Bone marrow smear
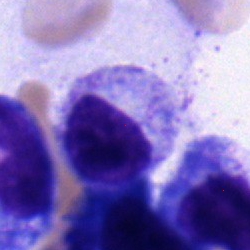
Showing a myelocyte.